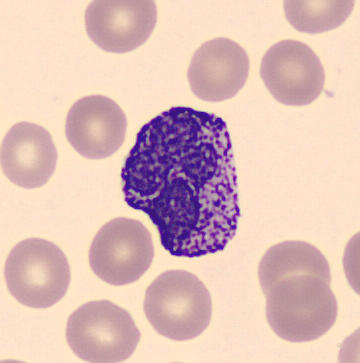
Preparation: Peripheral blood film.
Impression — basophilic granulocyte.